Bone marrow aspirate smear.
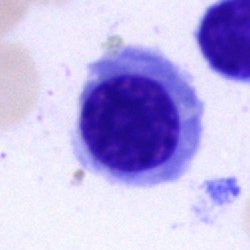

Q: What type of cell is this?
A: It is a nucleated red cell.